Bone marrow aspirate smear: 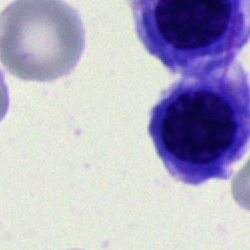

The cell is erythroblast.